250×250 · 40× oil immersion · bone marrow aspirate smear: 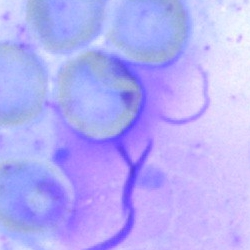 Cell type = artefact.